Bone marrow aspirate smear · 250 by 250 pixels.
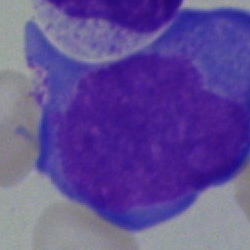
The morphological class is blast.